Bone marrow smear — 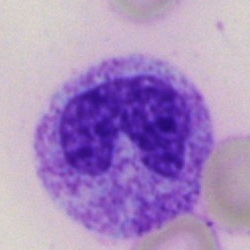
This is a band neutrophil.